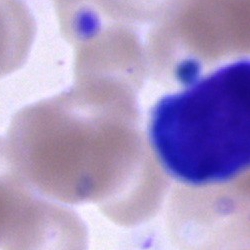Specimen: bone marrow smear.
Cell: unidentifiable cell.